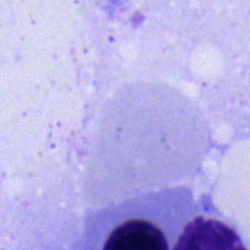 Morphology — normoblast.